Bone marrow aspirate smear:
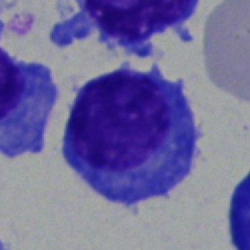

This is a plasmacyte.